Bone marrow aspirate smear — 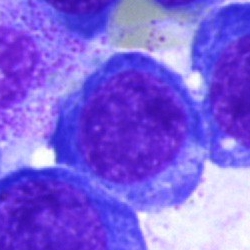
This is a nucleated red blood cell.